Bone marrow smear:
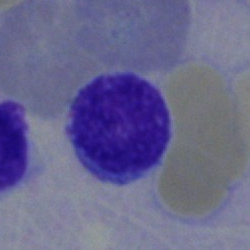 Morphology → blast cell.